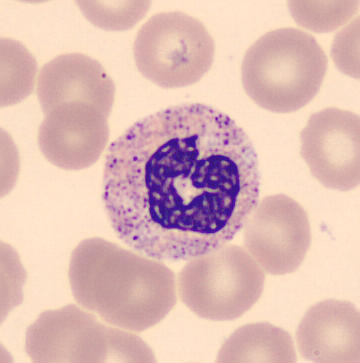 A neutrophil (segmented).